Peripheral blood smear:
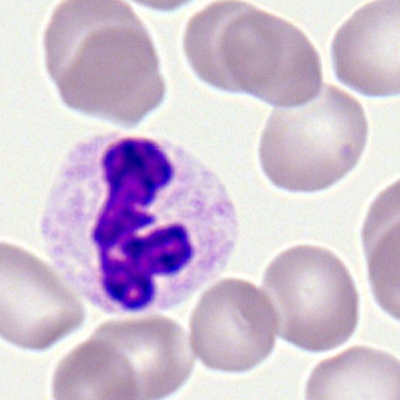 Impression — segmented neutrophil.